Pappenheim-stained. Bone marrow aspirate smear. Single-cell crop
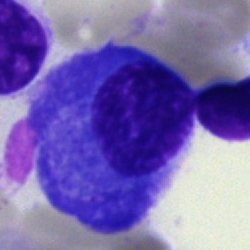
Q: What is shown here?
A: This is a plasma cell.